Bone marrow smear:
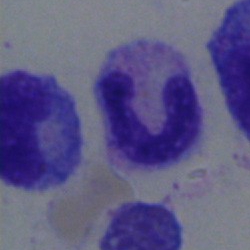Specimen: bone marrow aspirate smear.
Morphological class: segmented neutrophil.